Bone marrow smear:
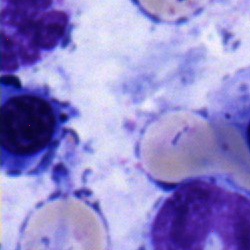
Morphology — erythroblast.